Bone marrow aspirate smear; 40× objective, oil immersion
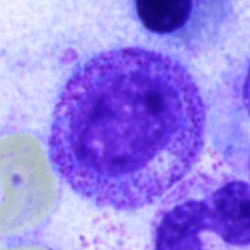
Q: Which cell type is shown here?
A: A myelocyte.